Brightfield microscopy, 40× oil immersion; bone marrow aspirate smear:
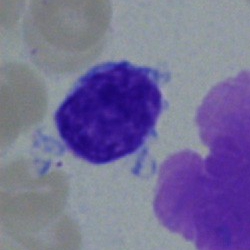
Showing a lymphocyte.